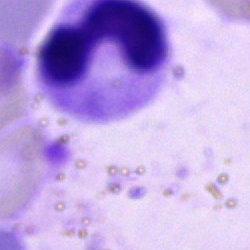Cell — neutrophil (band).